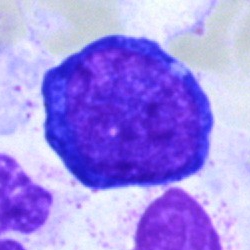

Morphology — erythroblast.